Bone marrow aspirate smear; brightfield, 40× oil-immersion objective:
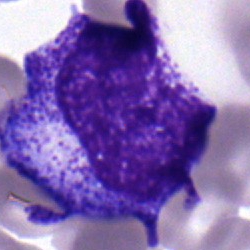

Q: What is shown here?
A: It is a promyelocyte.